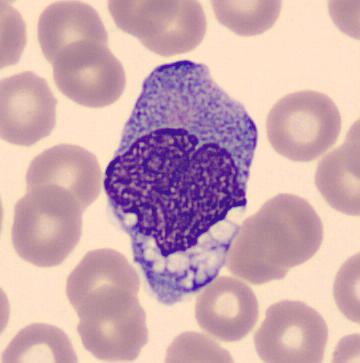

The cell type is monocyte.